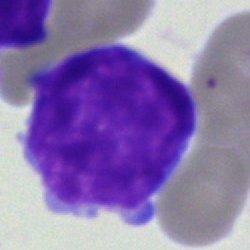 Q: Identify the cell.
A: A cell not matching the other categories.